Bone marrow smear:
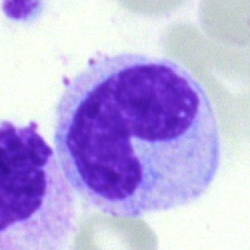

The cell is band neutrophil.